40× oil immersion; Pappenheim-stained; bone marrow smear.
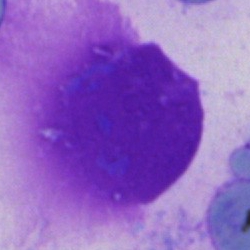 Q: What is shown here?
A: It is an artefact.